Bone marrow aspirate smear
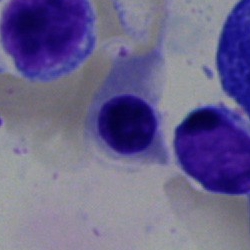Specimen: bone marrow smear.
Cell: erythroblast.